MGG-stained · bone marrow smear — 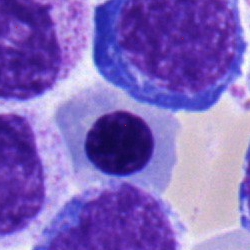Impression — nucleated red blood cell.